Bone marrow aspirate smear — 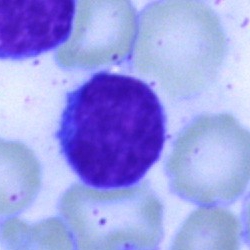
Q: Identify the cell.
A: It is a lymphocyte.